Bone marrow aspirate smear
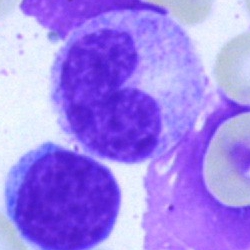
This is a neutrophil (band).